May-Grünwald-Giemsa/Pappenheim stain. Brightfield microscopy, 40× oil immersion. Bone marrow smear:
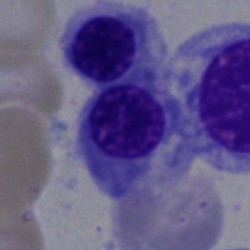Showing a normoblast.